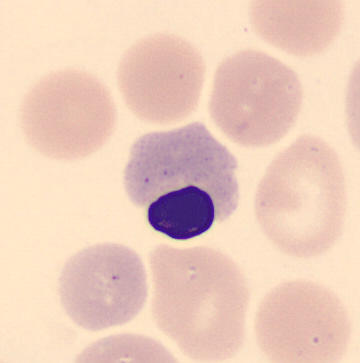This is a nucleated red blood cell.

Acquisition: Field centered on one cell; peripheral blood smear.